Bone marrow smear: 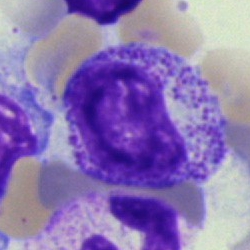

The cell shown is a myelocyte.